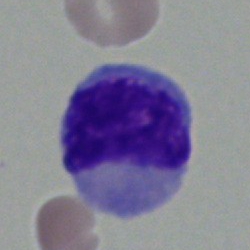 Bone marrow aspirate smear, cell at the center — metamyelocyte.